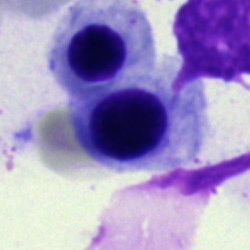Impression — normoblast.